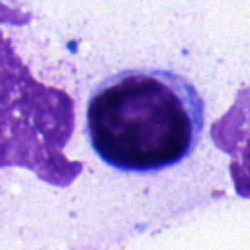Cell type: lymphocyte.